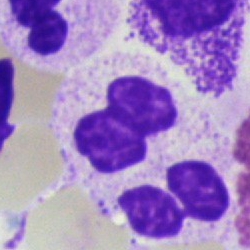
Impression → segmented neutrophil.